Bone marrow aspirate smear; 40× objective, oil immersion: 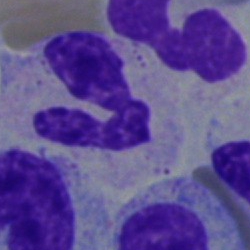

The cell type is neutrophil (segmented).